Bone marrow smear:
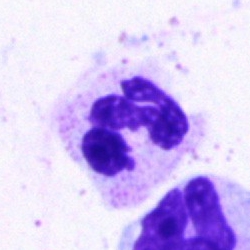Morphological class: polymorphonuclear neutrophil.